May-Grünwald-Giemsa/Pappenheim stain · bone marrow smear — 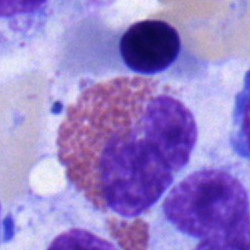
The classification is eosinophil.